Bone marrow smear · cell of interest centered in the field — 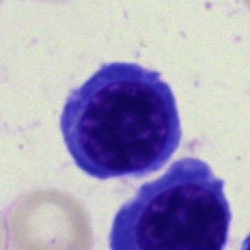

Nucleated red blood cell.